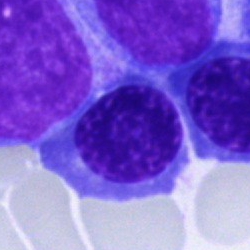Normoblast.